Bone marrow smear; 250×250 px:
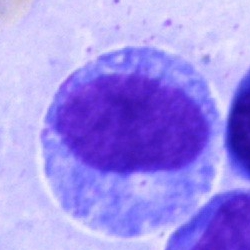 Specimen: bone marrow smear.
Classification: progranulocyte.